Bone marrow smear — 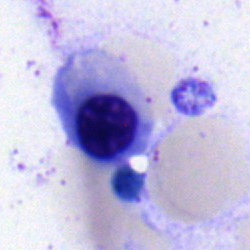 Nucleated red blood cell.